Bone marrow aspirate smear · May-Grünwald-Giemsa/Pappenheim stain
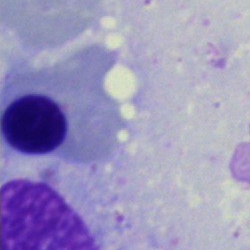

Cell — nucleated red cell.